Bone marrow aspirate smear — 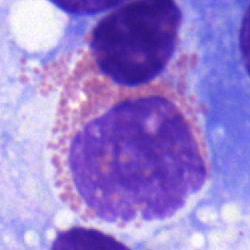
The cell type is eosinophil.